Bone marrow aspirate smear.
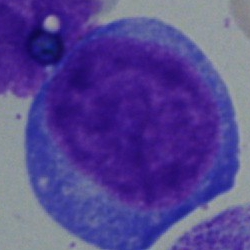

Specimen: bone marrow smear.
Cell: proerythroblast.